Bone marrow smear:
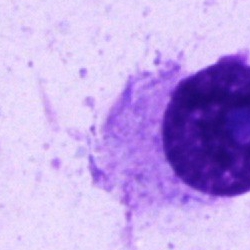Specimen: bone marrow smear.
Cell: artifact.